Bone marrow aspirate smear: 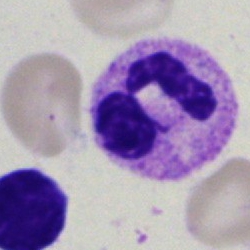Q: What type of cell is this?
A: A polymorphonuclear neutrophil.